40× oil immersion. Bone marrow smear.
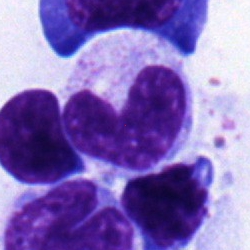Band neutrophil.